Bone marrow aspirate smear: 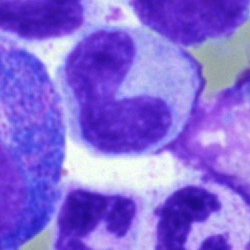{"cell_type": "band-form neutrophil"}